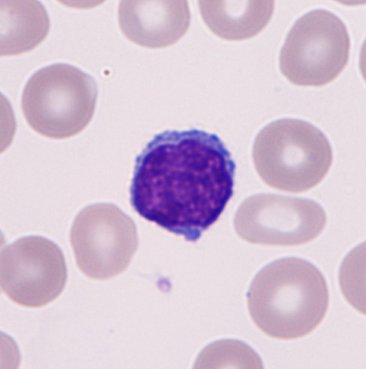
The cell is lymphocyte. Peripheral blood smear.